Bone marrow aspirate smear
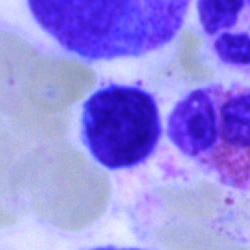This is a lymphocyte.